Field centered on one cell; 250×250; bone marrow aspirate smear
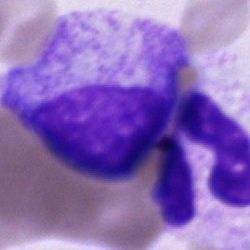 Morphological class — myelocyte.